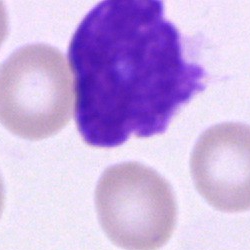
Q: What is shown here?
A: An artifact.